Bone marrow aspirate smear — 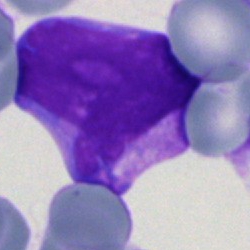
Blast cell.